Bone marrow smear:
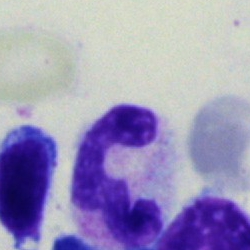

Polymorphonuclear neutrophil.